Bone marrow smear — 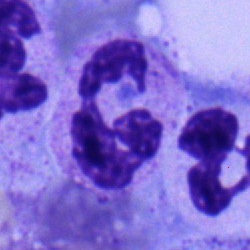 Cell: polymorphonuclear neutrophil.